Bone marrow smear.
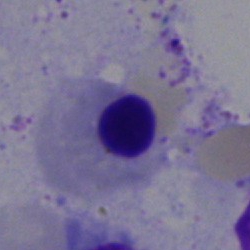 Cell = erythroblast.